Bone marrow smear: 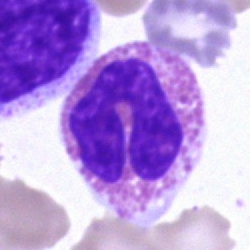 Eosinophilic granulocyte.